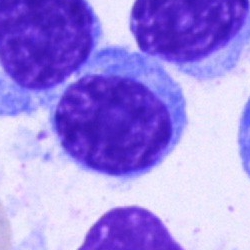
The cell is lymphocyte.